Bone marrow smear. 250 by 250 pixels. 40× objective, oil immersion — 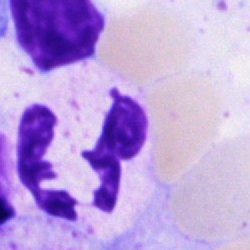

Q: Which cell type is shown here?
A: Segmented neutrophil.